Peripheral blood smear — 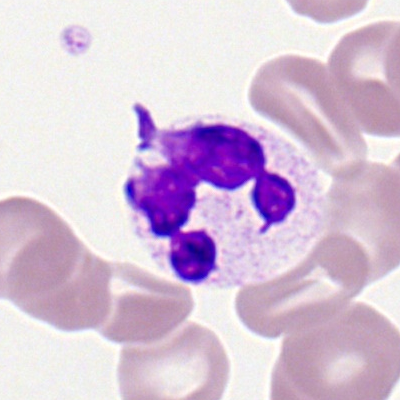Cell type = neutrophil (segmented).